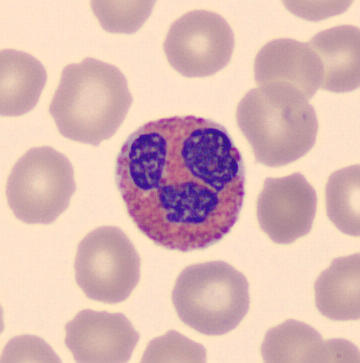

Preparation: Peripheral blood film. 360×363. Eosinophilic granulocyte.